Bone marrow smear. May-Grünwald-Giemsa stain.
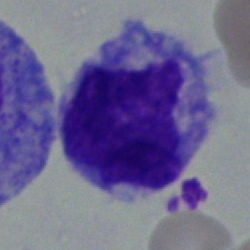Monocyte.